Pappenheim-stained. Bone marrow smear. Brightfield microscopy, 40× oil immersion
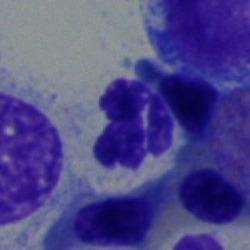 Cell — polymorphonuclear neutrophil.